400 by 400 pixels. Peripheral blood film:
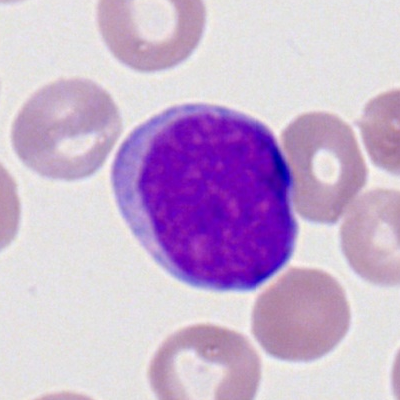Specimen: peripheral blood film.
Classification: myeloblast.
Lineage: myeloid.